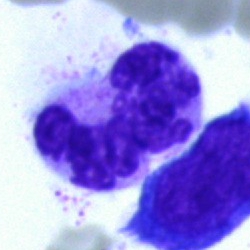

Morphology → polymorphonuclear neutrophil.